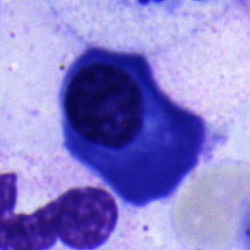
Morphological class: plasmacyte.